Bone marrow aspirate smear; 250×250: 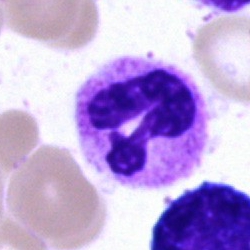{"cell_type": "neutrophil (segmented)", "lineage": "myeloid"}